Bone marrow smear.
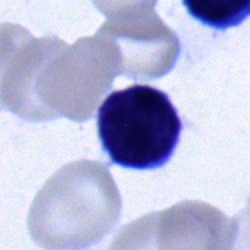
Showing a lymphocyte.